Bone marrow aspirate smear; cell of interest centered in the field: 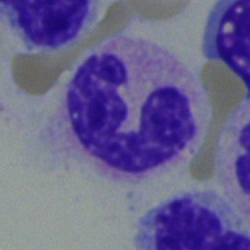
A neutrophil (band).